250 by 250 pixels; bone marrow aspirate smear.
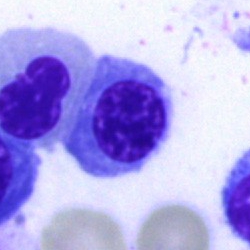

Cell: nucleated red blood cell.